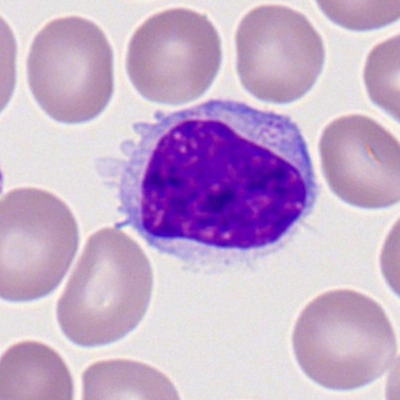

Morphology → typical lymphocyte.